Bone marrow smear
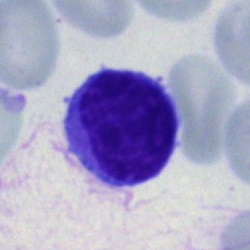 Lymphocyte.